Bone marrow aspirate smear.
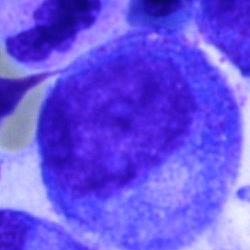

Showing a progranulocyte.